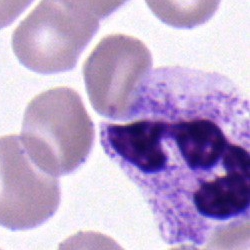
Cell — neutrophil (segmented).